MGG-stained · bone marrow aspirate smear · 250×250.
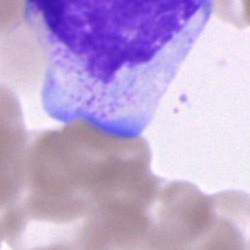Showing an unidentifiable cell.